Bone marrow aspirate smear: 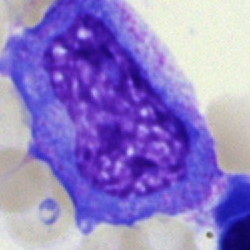 The cell shown is a promyelocyte.